Bone marrow aspirate smear:
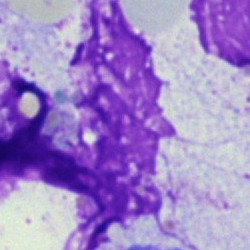
Morphology — artifact.